Peripheral blood film: 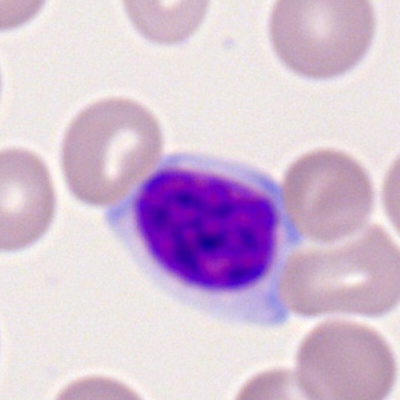 A lymphocyte.